Peripheral blood film: 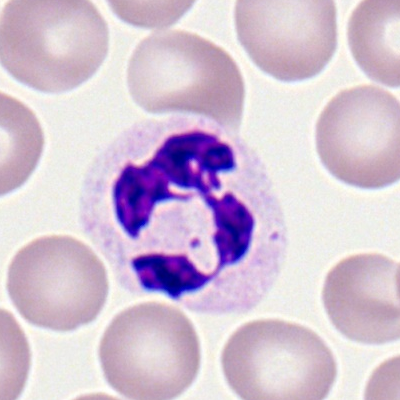 Showing a segmented neutrophil.